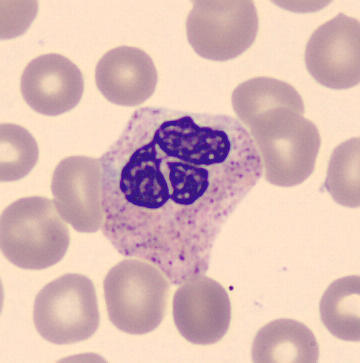

Cell type — polymorphonuclear neutrophil. Acquisition: Peripheral blood film; 360×363.